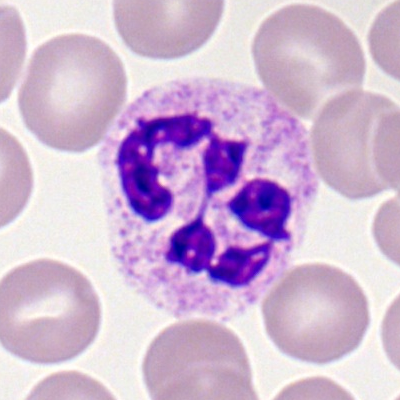

Specimen: peripheral blood film.
Morphological class: neutrophil (segmented).
Lineage: myeloid.